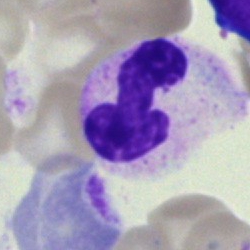Q: Which cell type is shown here?
A: It is a neutrophil (segmented).